Bone marrow aspirate smear · image size 250×250 · cropped around one cell.
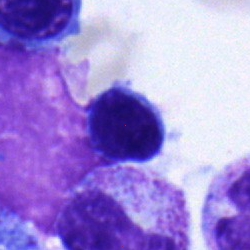Showing a lymphocyte.